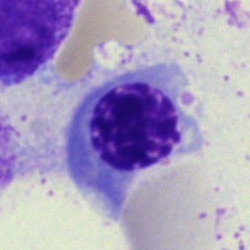 Specimen: bone marrow smear.
Morphological class: nucleated red blood cell.
Lineage: erythroid.